Bone marrow aspirate smear. 250×250 px: 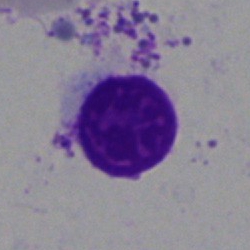 Cell — artifact.